Peripheral blood film — 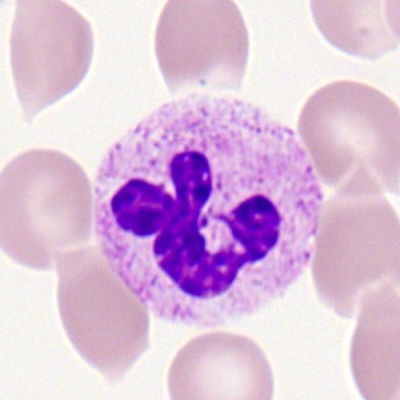 {"cell_type": "polymorphonuclear neutrophil", "lineage": "myeloid"}